Bone marrow smear.
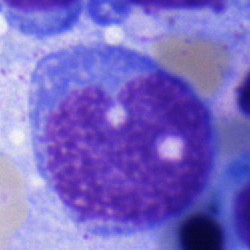Cell type — monocyte.